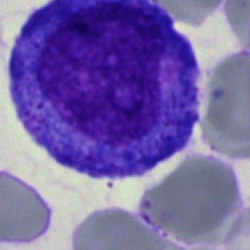

Bone marrow smear showing a progranulocyte.